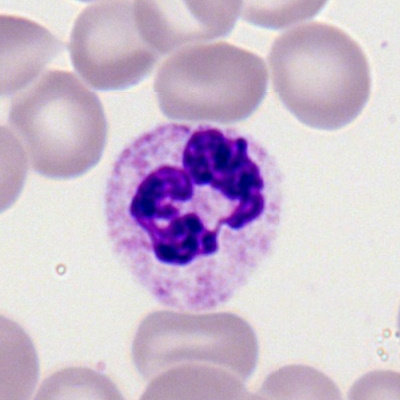 Cell type — neutrophil (segmented).